Bone marrow aspirate smear.
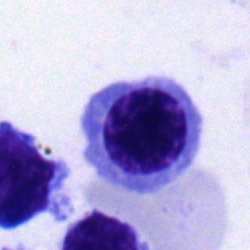 Q: Which cell type is shown here?
A: Normoblast.